Bone marrow smear; May-Grünwald-Giemsa stain; 40× objective, oil immersion.
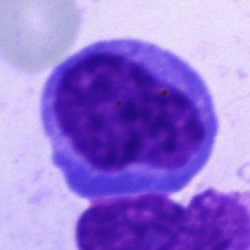The cell type is blast.